40× objective, oil immersion; bone marrow aspirate smear — 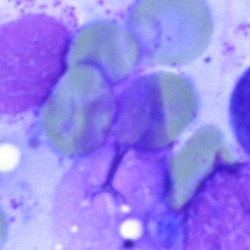Specimen: bone marrow aspirate smear.
Cell: artefact.